Bone marrow smear — 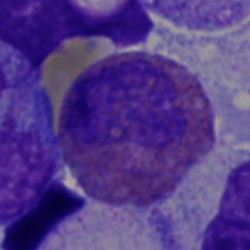

Q: Identify the cell.
A: An eosinophilic granulocyte.